Bone marrow aspirate smear — 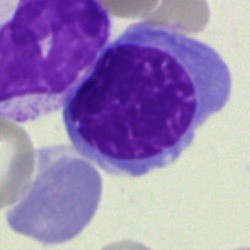 Morphology consistent with a nucleated red blood cell.